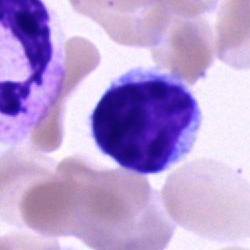Bone marrow aspirate smear, cell at the center — lymphocyte.